Cell of interest centered in the field; bone marrow aspirate smear: 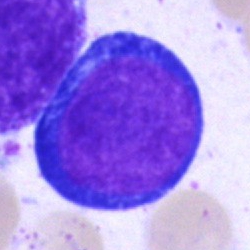

Morphology consistent with a proerythroblast.